Bone marrow smear:
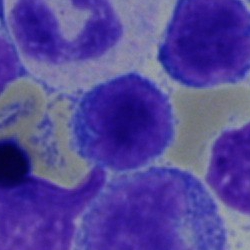Morphology — lymphocyte.